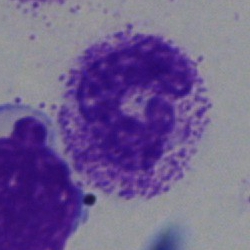Cell — neutrophil (segmented).